Bone marrow aspirate smear. Pappenheim-stained — 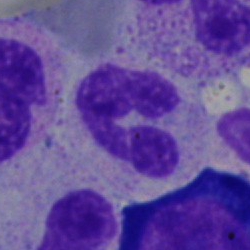

Segmented neutrophil.